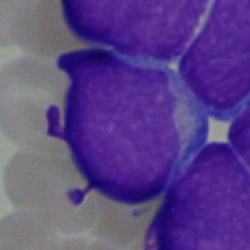Bone marrow aspirate smear, cell at the center — blast.